Bone marrow aspirate smear; May-Grünwald-Giemsa stain — 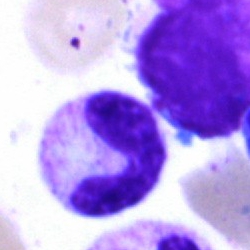{"cell_type": "neutrophil (segmented)", "lineage": "myeloid"}